Bone marrow smear. Cell of interest centered in the field — 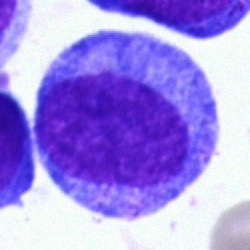 Specimen: bone marrow aspirate smear.
Cell type: promyelocyte.
Lineage: myeloid.